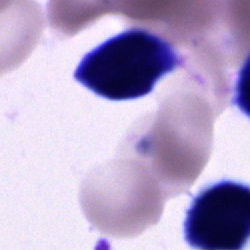
Q: What cell is this?
A: An unidentifiable cell.